Bone marrow aspirate smear — 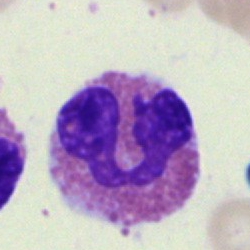 Q: What cell is this?
A: Eosinophil.